Peripheral blood film · M8 digital microscope (Precipoint), 100× oil immersion · Romanowsky-stained: 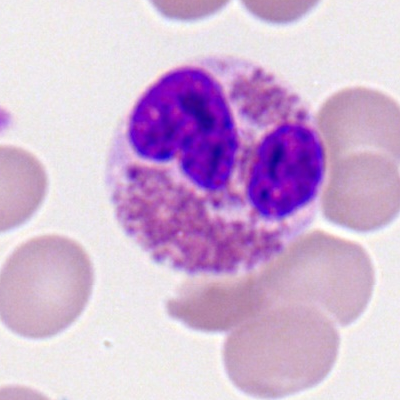

Classification — eosinophilic granulocyte.